Bone marrow aspirate smear; 250×250; May-Grünwald-Giemsa/Pappenheim stain — 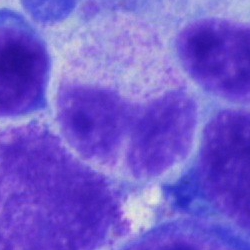Segmented neutrophil.